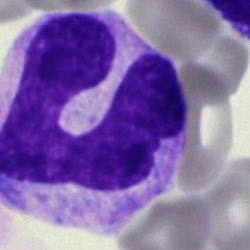

The cell is monocyte.